Bone marrow smear: 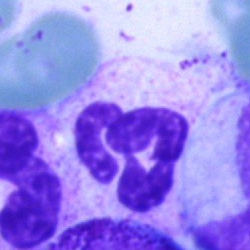

This is a polymorphonuclear neutrophil.